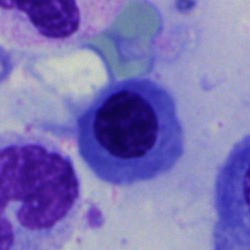

Normoblast.